400×400. Peripheral blood smear. Romanowsky stain
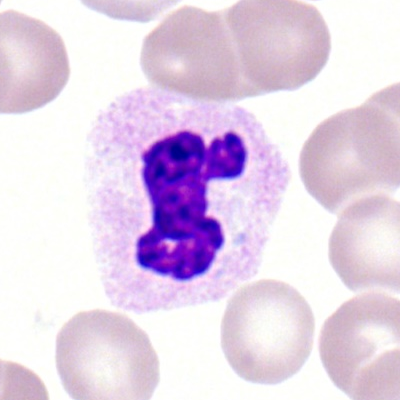

A polymorphonuclear neutrophil.